Bone marrow aspirate smear: 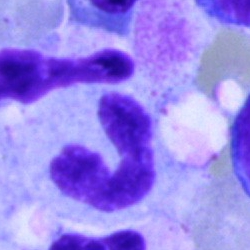
Morphology consistent with a stab cell.